Field centered on one cell. Bone marrow aspirate smear.
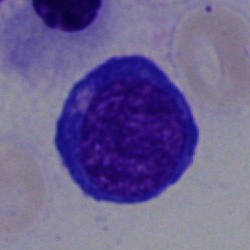

This is a normoblast.